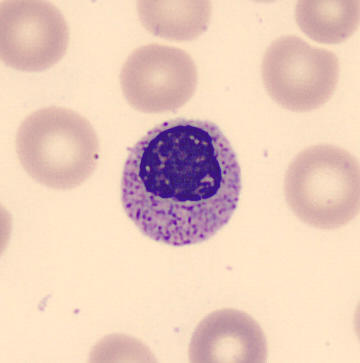

Single-cell crop from a peripheral blood smear: myelocyte.